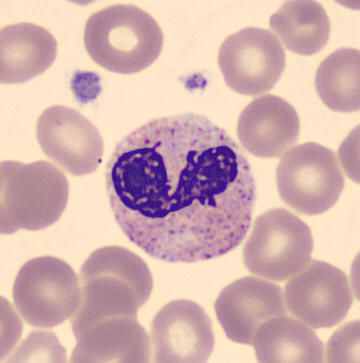 Identified as a segmented neutrophil. Acquisition: Peripheral blood smear.